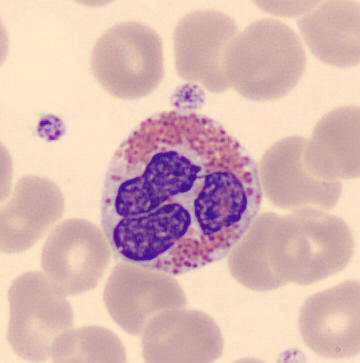
Q: What is this?
A: This is an eosinophil.